Bone marrow smear — 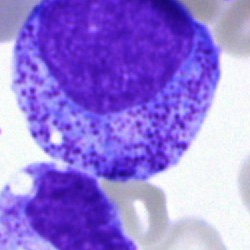

Cell at the center identified as a promyelocyte.